Bone marrow smear. 40× objective, oil immersion: 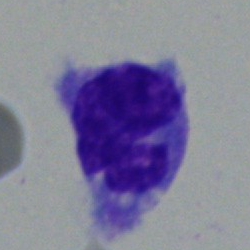
Impression → monocyte.